40× objective, oil immersion. Bone marrow smear.
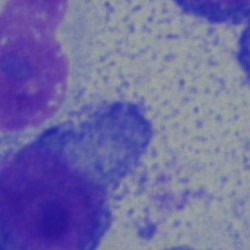 Showing a plasmacyte.